Bone marrow smear. 250 by 250 pixels — 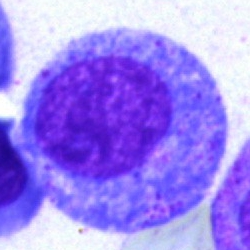

Showing a promyelocyte.